Bone marrow aspirate smear; brightfield microscopy, 40× oil immersion.
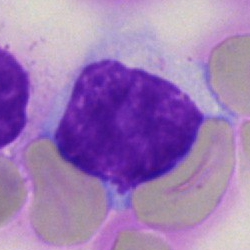

Cell at the center identified as an artefact.